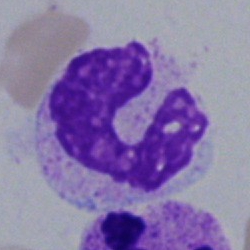

Q: Which cell type is shown here?
A: Segmented neutrophil.